Bone marrow smear; single-cell crop
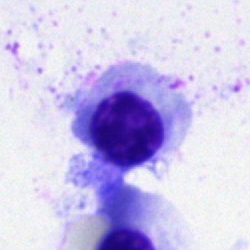Specimen: bone marrow smear.
Cell: nucleated red cell.